Bone marrow aspirate smear:
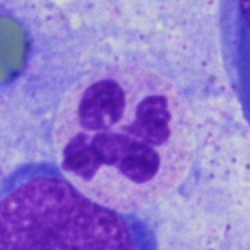

Q: What is shown here?
A: This is a polymorphonuclear neutrophil.